Bone marrow aspirate smear · cell of interest centered in the field · 40× oil immersion — 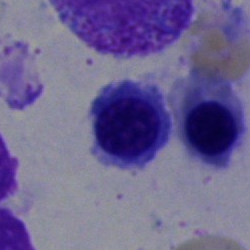

Cell type: nucleated red blood cell.